Bone marrow smear:
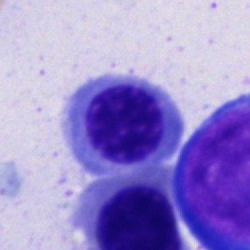Specimen: bone marrow aspirate smear.
Cell type: nucleated red cell.
Lineage: erythroid.